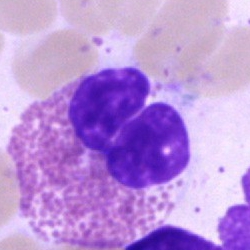
Classification = eosinophil.